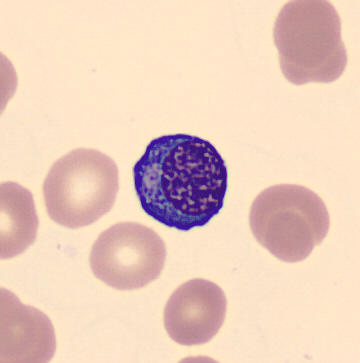 Specimen: peripheral blood film.
Cell: normoblast.
Lineage: erythroid.